Bone marrow smear
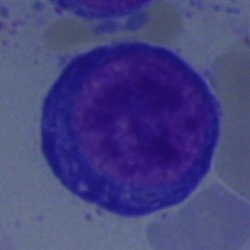Morphology consistent with a proerythroblast.